Bone marrow aspirate smear · 40× oil immersion:
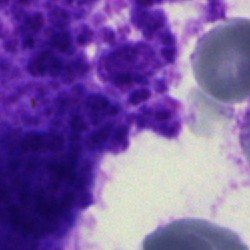Morphology → artifact.